Bone marrow smear · image size 250×250.
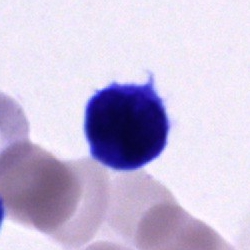This is an unidentifiable cell.